Bone marrow smear.
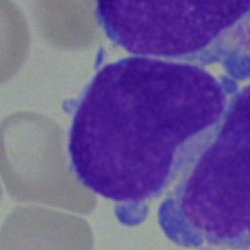This is a blast.